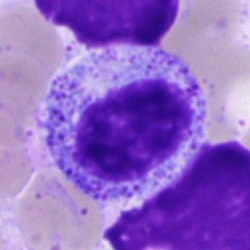 Impression → myelocyte.